250 by 250 pixels. Cropped around one cell. Bone marrow aspirate smear.
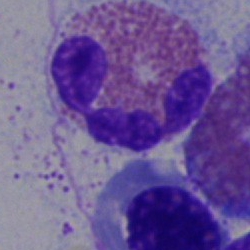
The cell type is eosinophilic granulocyte.